Image size 250×250; bone marrow smear:
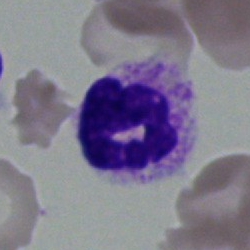 The cell shown is a neutrophil (segmented).